250 by 250 pixels. Brightfield, 40× oil-immersion objective. Bone marrow aspirate smear: 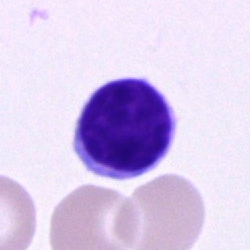 Lymphocyte.